Bone marrow aspirate smear: 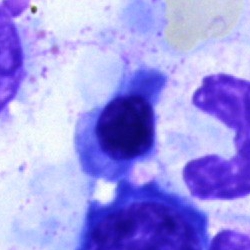 Polymorphonuclear neutrophil.